Bone marrow aspirate smear; MGG-stained:
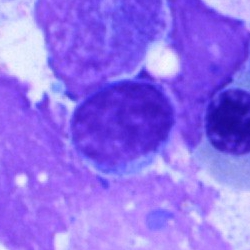Cell at the center identified as a lymphocyte.